May-Grünwald-Giemsa stain; bone marrow aspirate smear
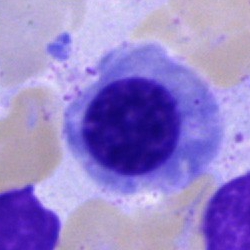

{"cell_type": "erythroblast"}